Bone marrow aspirate smear.
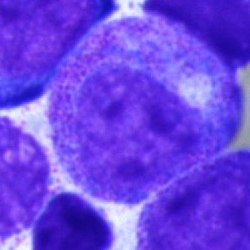
Q: What type of cell is this?
A: A myelocyte.